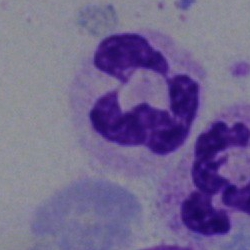 Q: What type of cell is this?
A: A neutrophil (segmented).